Peripheral blood smear
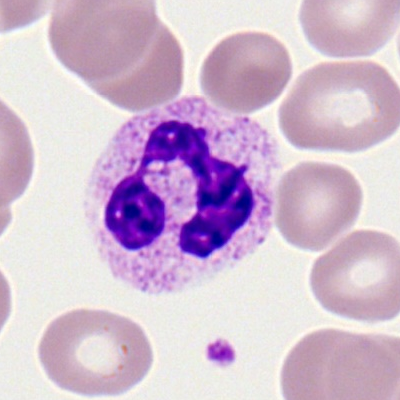
The cell shown is a segmented neutrophil.